Bone marrow aspirate smear. May-Grünwald-Giemsa stain: 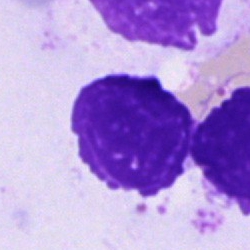Showing an artefact.